Cropped around one cell; bone marrow aspirate smear
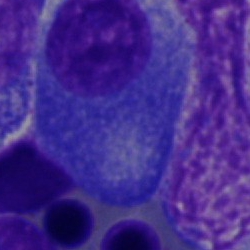
Morphological class — plasmacyte.